Bone marrow smear — 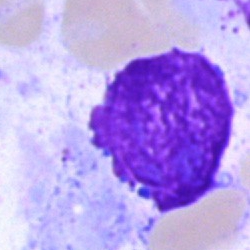
Cell type — artefact.